Peripheral blood film — 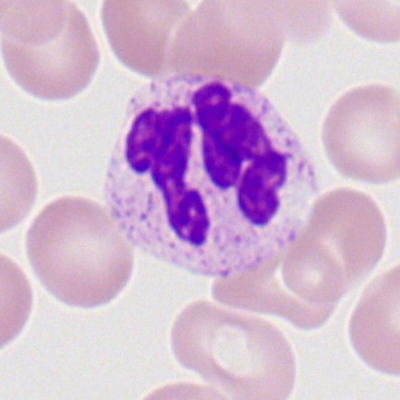Morphology → polymorphonuclear neutrophil.